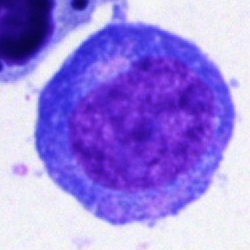 Bone marrow aspirate smear, cell at the center — progranulocyte.